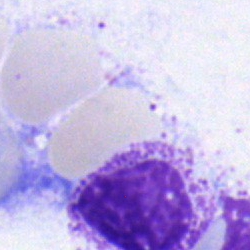Specimen: bone marrow smear.
Cell: myelocyte.